Cell of interest centered in the field · peripheral blood smear:
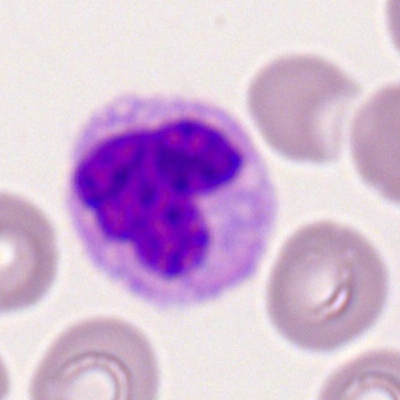
Cell — monocyte.